MGG-stained. Bone marrow aspirate smear: 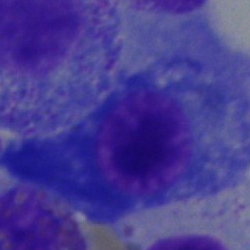
The cell shown is a plasmacyte.